Pappenheim-stained; bone marrow aspirate smear
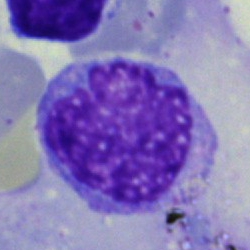
Cell type — monocyte.